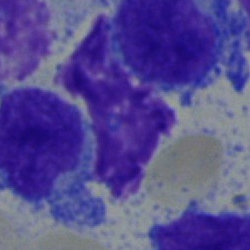

Specimen: bone marrow aspirate smear.
Cell type: lymphocyte.